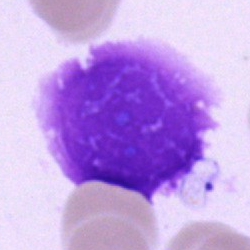
Bone marrow smear showing an artifact.